Bone marrow smear: 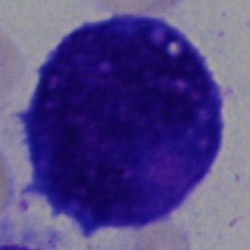 Cell at the center identified as a blast.